Image size 250×250 · bone marrow smear
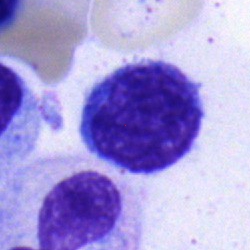 The morphological class is monocyte.